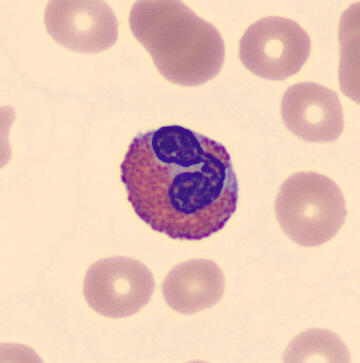

Q: What is the morphological classification of this cell?
A: This is an eosinophil.